Bone marrow aspirate smear:
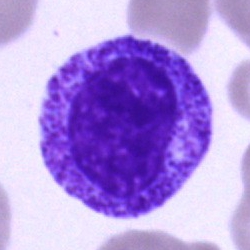 Cell: progranulocyte.